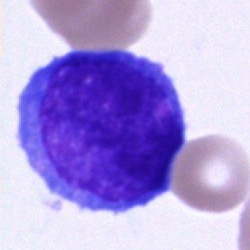Morphological class — blast cell.